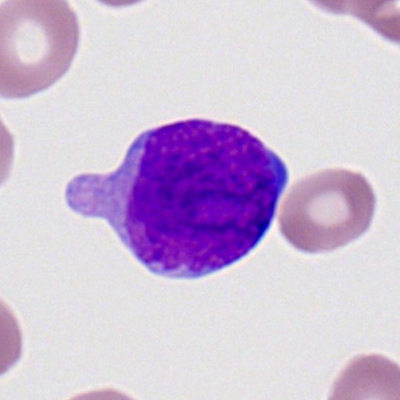Q: What cell is this?
A: This is a myeloid blast.